Peripheral blood film · 100× oil immersion
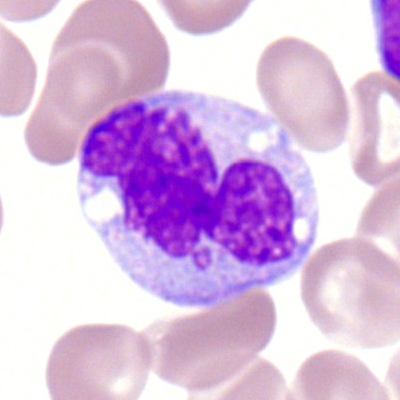 Specimen: peripheral blood smear.
Cell type: monocyte.
Lineage: myeloid.